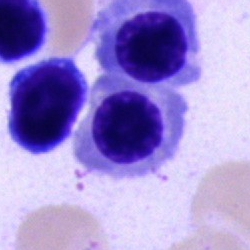

The morphological class is erythroblast.